Bone marrow smear · image size 250×250:
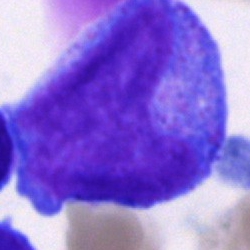 Q: What cell is this?
A: Progranulocyte.